Bone marrow aspirate smear:
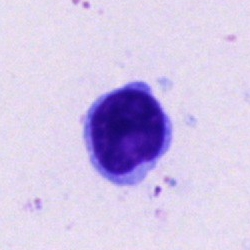

Morphological class = lymphocyte.